Cell of interest centered in the field · 250 by 250 pixels · bone marrow aspirate smear — 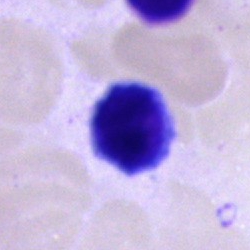 Specimen: bone marrow aspirate smear.
Morphological class: lymphocyte.
Lineage: lymphoid.